Bone marrow smear · cropped around one cell — 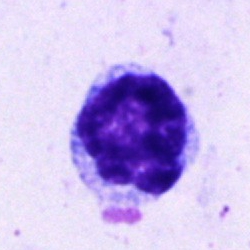Cell at the center identified as a blast.